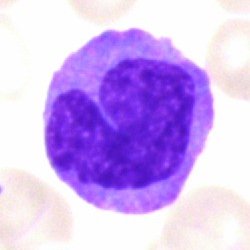Morphology → monocyte.